Bone marrow aspirate smear.
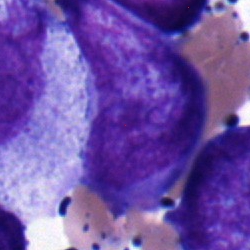

Cell — blast.